Peripheral blood film. Cropped around one cell. 400 by 400 pixels: 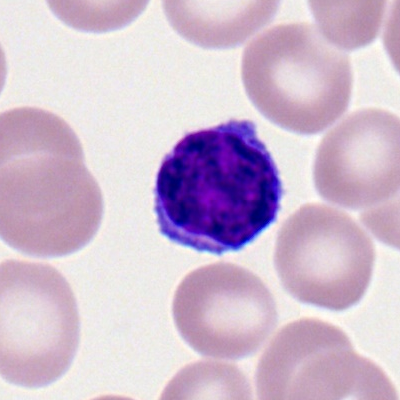Q: Identify the cell.
A: It is a lymphocyte.